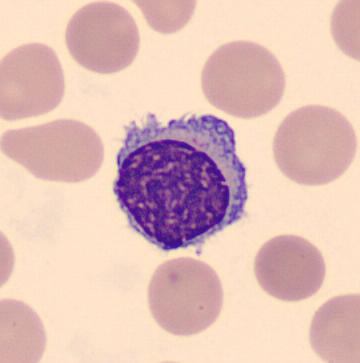
Cell at the center identified as a lymphocyte.

Preparation: Cell of interest centered in the field; peripheral blood smear.